Bone marrow aspirate smear.
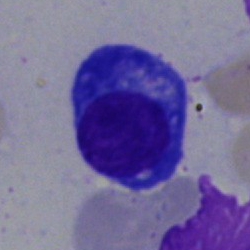 Q: What cell is this?
A: Plasma cell.